Bone marrow aspirate smear · 250×250 px — 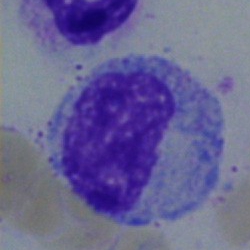

A myelocyte.